Bone marrow aspirate smear: 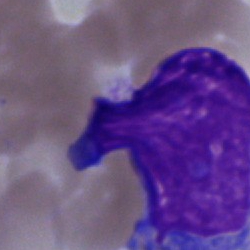

Cell = artifact.